Bone marrow aspirate smear:
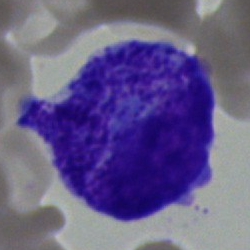
Specimen: bone marrow aspirate smear.
Cell: blast.